Bone marrow smear:
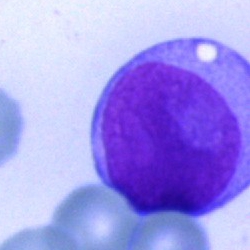

This is a blast.